Bone marrow aspirate smear — 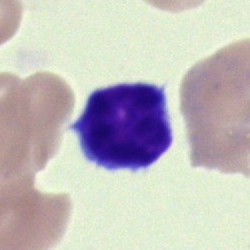

Q: What cell is this?
A: Lymphocyte.